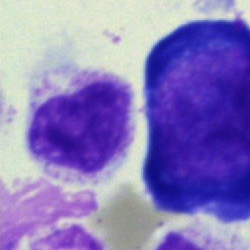

This is a pronormoblast.